Bone marrow smear · brightfield, 40× oil-immersion objective: 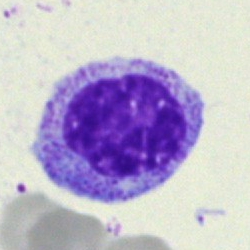
Q: What is shown here?
A: It is a myelocyte.